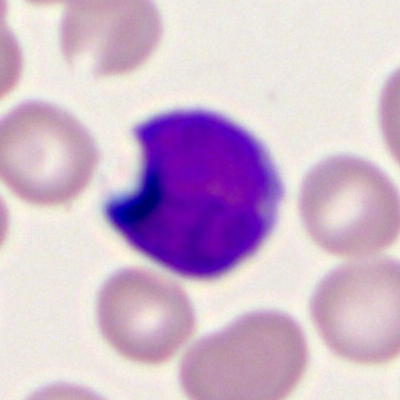

Morphology → myeloid blast.